Single-cell crop. 40× oil immersion. Bone marrow aspirate smear.
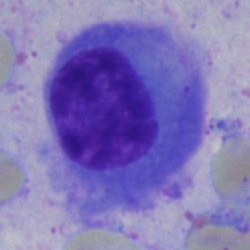Q: What type of cell is this?
A: A plasmacyte.